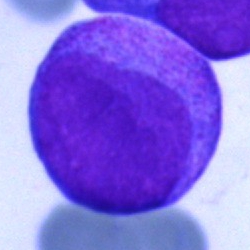

Classification: blast.